May-Grünwald-Giemsa/Pappenheim stain; 40× objective, oil immersion; bone marrow smear
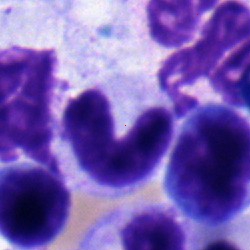 Morphology consistent with a neutrophil (band).